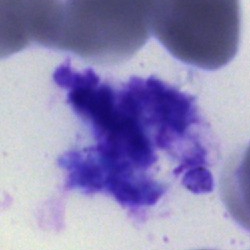

The cell type is artefact.